May-Grünwald-Giemsa stain; bone marrow aspirate smear
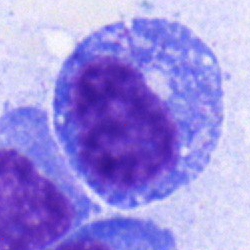The classification is progranulocyte.